Bone marrow smear:
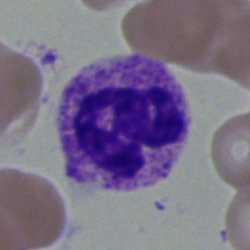
Q: What cell is this?
A: It is a neutrophil (segmented).